Bone marrow aspirate smear; brightfield microscopy, 40× oil immersion: 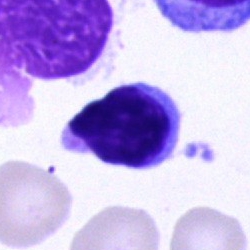{"cell_type": "lymphocyte"}